Bone marrow aspirate smear.
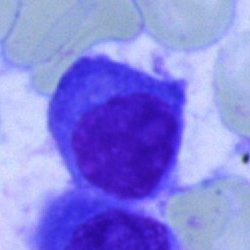

Showing a plasma cell.